Bone marrow smear. Cell of interest centered in the field. 250 by 250 pixels:
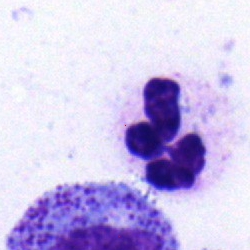

Classification = neutrophil (segmented).